Field centered on one cell. Bone marrow smear: 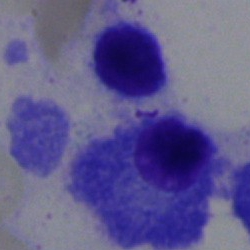 {"cell_type": "plasmacyte"}